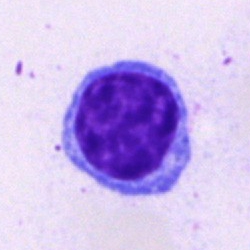
Specimen: bone marrow aspirate smear.
Morphological class: lymphocyte.
Lineage: lymphoid.